Bone marrow smear
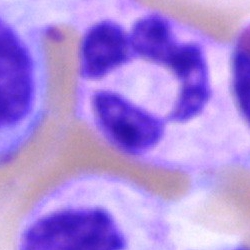 Morphology → polymorphonuclear neutrophil.